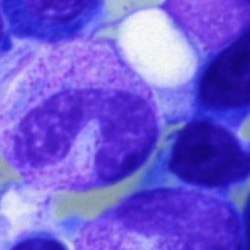

Morphology → polymorphonuclear neutrophil.